Bone marrow smear: 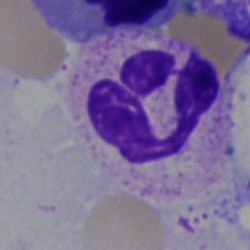 Classification: polymorphonuclear neutrophil.